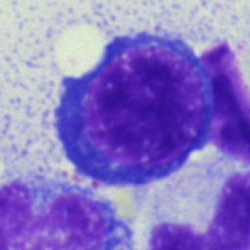 The classification is normoblast.